Bone marrow aspirate smear. 40× oil immersion:
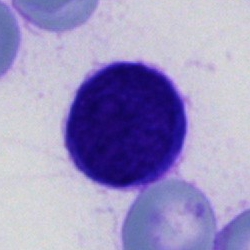Morphology consistent with an unidentifiable cell.